Bone marrow aspirate smear:
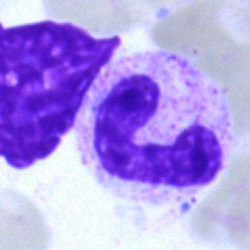{"cell_type": "stab cell"}